Bone marrow aspirate smear; May-Grünwald-Giemsa stain; single-cell crop
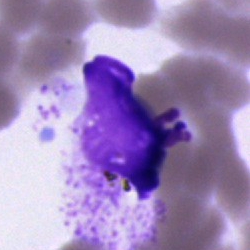
The classification is artefact.